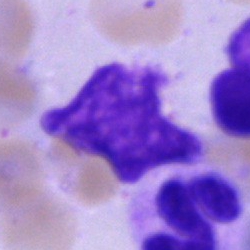

Single-cell crop from a bone marrow smear: artefact.